Cropped around one cell. Bone marrow smear. Brightfield, 40× oil-immersion objective: 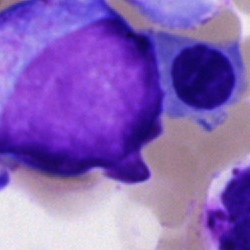

Morphological class: blast.